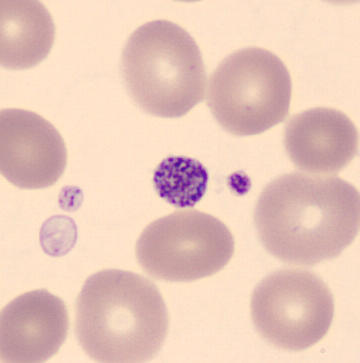Specimen: peripheral blood smear.
Classification: platelet.